Bone marrow smear: 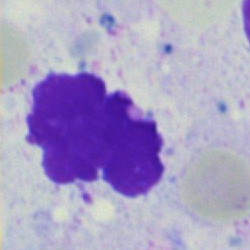

Cell type = artefact.